Bone marrow aspirate smear:
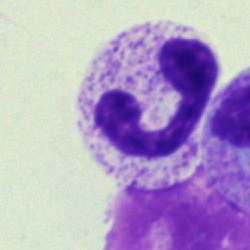
The cell is segmented neutrophil.